Bone marrow aspirate smear.
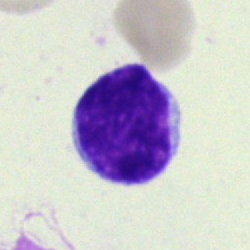 Q: What is the morphological classification of this cell?
A: Lymphocyte.